Bone marrow aspirate smear. Brightfield microscopy, 40× oil immersion.
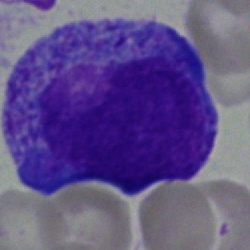The cell type is myelocyte.